Bone marrow smear:
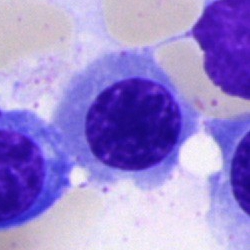Q: Identify the cell.
A: An erythroblast.